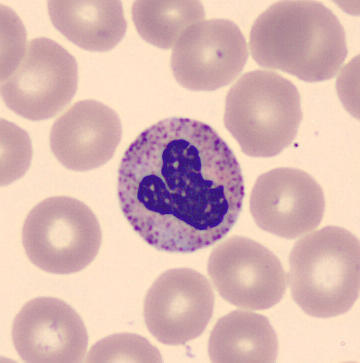
Q: Identify the cell.
A: A polymorphonuclear neutrophil.
Image: Peripheral blood film.